40× objective, oil immersion; image size 250×250; bone marrow smear.
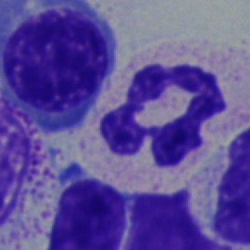 The cell shown is a segmented neutrophil.